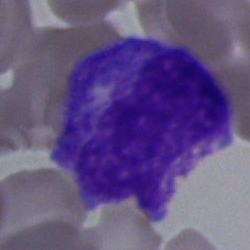This is a promyelocyte.